Bone marrow smear.
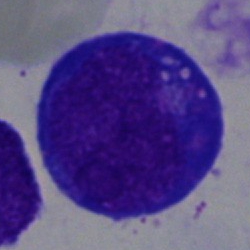 Q: Identify the cell.
A: Progranulocyte.